Bone marrow smear · brightfield, 40× oil-immersion objective — 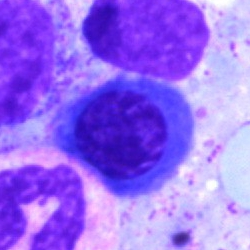

Cell = nucleated red cell.